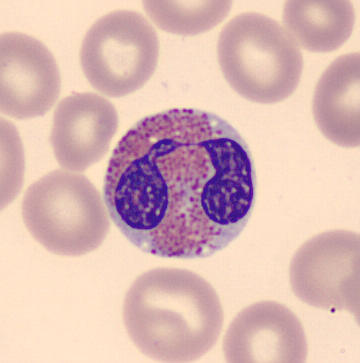
This is an eosinophil.